Bone marrow aspirate smear — 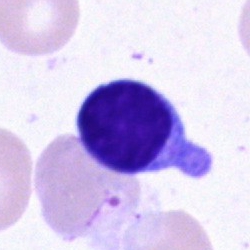 Morphology consistent with a lymphocyte.